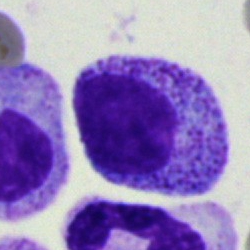Cell type — myelocyte.